Bone marrow aspirate smear.
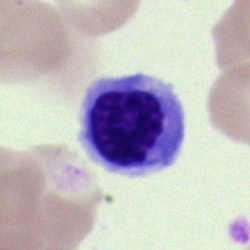 Q: What cell is this?
A: This is a nucleated red blood cell.